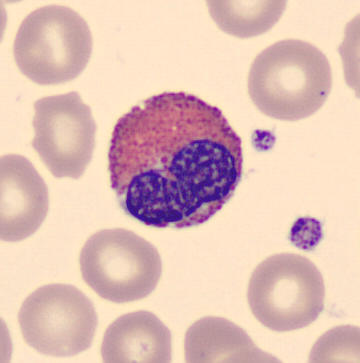Peripheral blood film. The cell shown is an eosinophilic granulocyte.